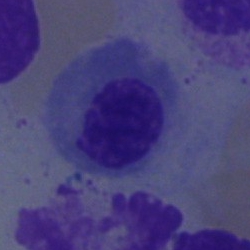
Impression — nucleated red cell.